Bone marrow smear. Single-cell crop:
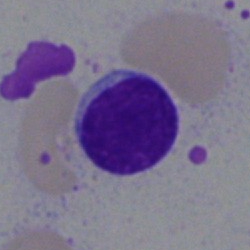
The cell type is lymphocyte.